MGG-stained. Bone marrow smear: 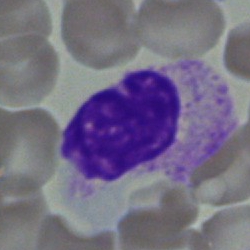
Specimen: bone marrow aspirate smear.
Cell type: myelocyte.
Lineage: myeloid.